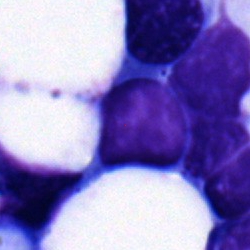Showing a lymphocyte.